Bone marrow smear
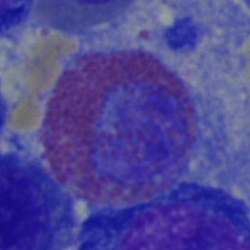
The cell shown is an eosinophilic granulocyte.